Bone marrow smear.
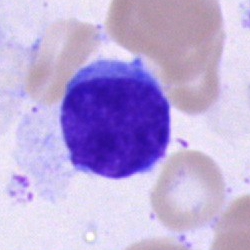
Cell at the center identified as a lymphocyte.